Bone marrow smear.
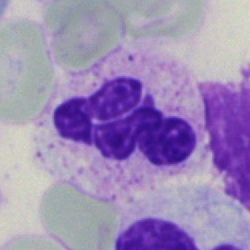The classification is polymorphonuclear neutrophil.